Peripheral blood smear:
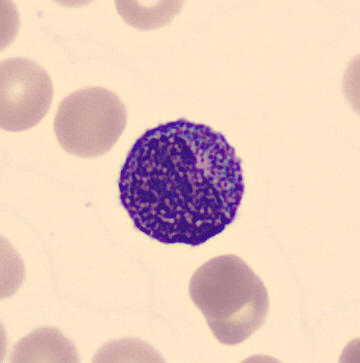
Morphology → progranulocyte.